Bone marrow smear; 250×250 px; field centered on one cell:
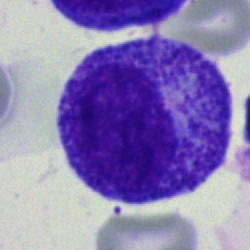

The classification is progranulocyte.